250×250 · bone marrow aspirate smear
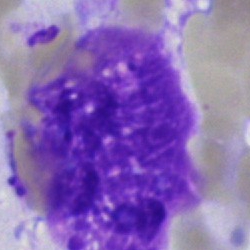
Q: What is shown here?
A: An artifact.